Bone marrow smear: 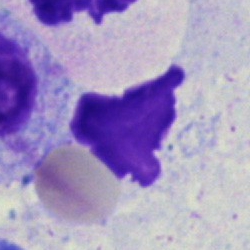
The cell type is artifact.